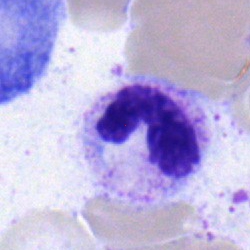 Q: Which cell type is shown here?
A: Band-form neutrophil.